Bone marrow aspirate smear
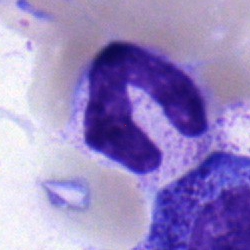 The morphological class is stab cell.